Bone marrow aspirate smear:
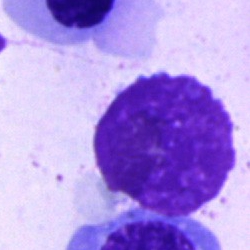 {"cell_type": "artifact"}